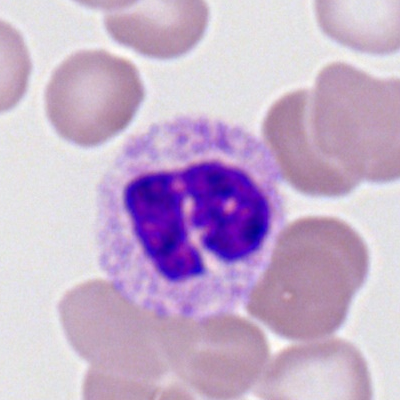

Segmented neutrophil.